Single-cell crop. Bone marrow aspirate smear. 250×250
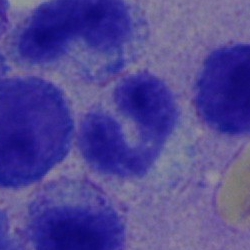
Q: What is the morphological classification of this cell?
A: It is a polymorphonuclear neutrophil.